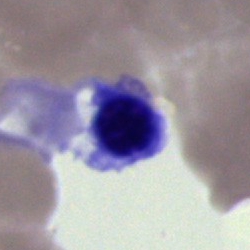

Q: Which cell type is shown here?
A: A normoblast.